Bone marrow aspirate smear.
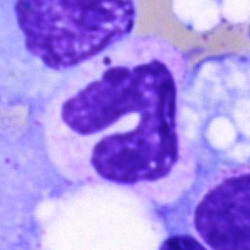
Specimen: bone marrow smear.
Cell type: neutrophil (band).